40× objective, oil immersion · bone marrow smear · image size 250×250 — 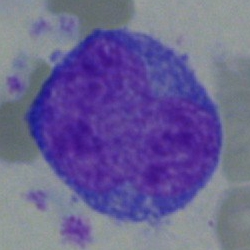Cell type: blast.